Bone marrow aspirate smear: 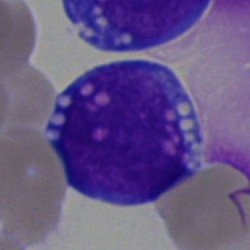Morphological class — blast.